250 by 250 pixels · bone marrow aspirate smear: 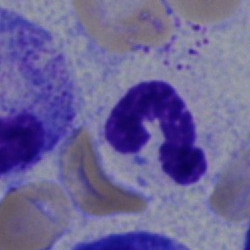

Morphological class: band-form neutrophil.